Field centered on one cell; image size 250×250; bone marrow aspirate smear — 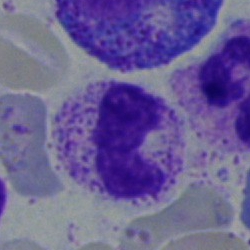 Morphology consistent with a metamyelocyte.